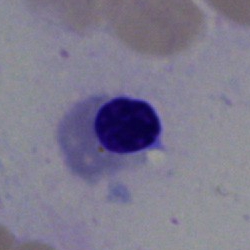
Q: Which cell type is shown here?
A: A nucleated red blood cell.